Peripheral blood smear:
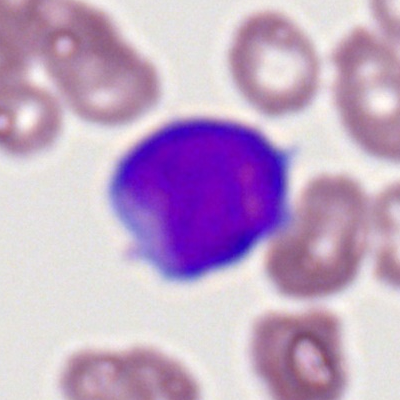Impression — myeloblast.